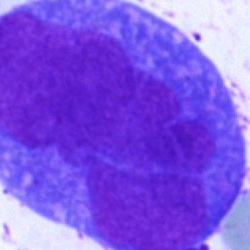 Morphology consistent with a blast.